Bone marrow smear
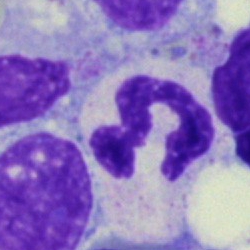

Q: What is the morphological classification of this cell?
A: This is a neutrophil (segmented).